Bone marrow smear. 250 by 250 pixels — 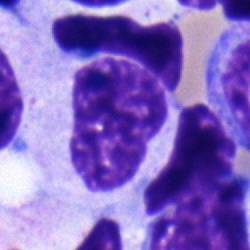
A myelocyte.